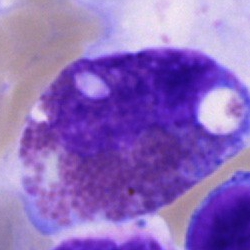

Morphology → eosinophil.